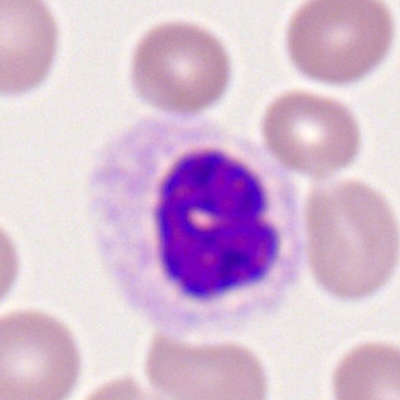
Q: What cell is this?
A: It is a polymorphonuclear neutrophil.